Bone marrow aspirate smear; field centered on one cell.
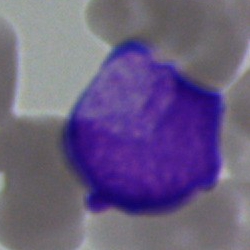Classification — blast.